Bone marrow smear — 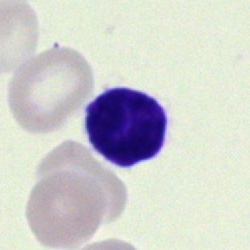
Specimen: bone marrow aspirate smear.
Morphological class: lymphocyte.
Lineage: lymphoid.